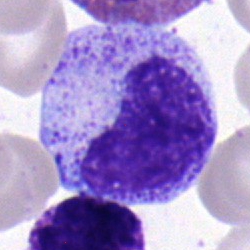

Q: What is the morphological classification of this cell?
A: Myelocyte.